May-Grünwald-Giemsa/Pappenheim stain; bone marrow smear
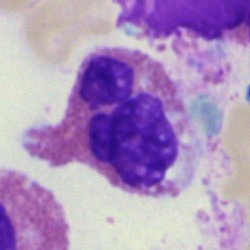 The cell is basophil.